Pappenheim-stained · bone marrow aspirate smear:
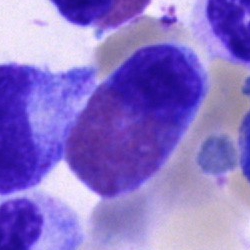Impression — eosinophilic granulocyte.